Bone marrow smear:
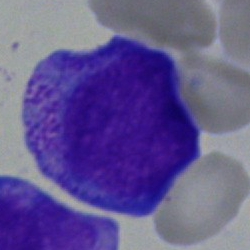

Showing a blast.